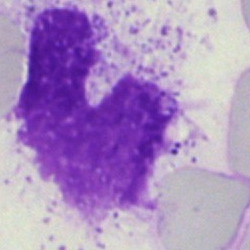 Classification — artifact.